Bone marrow aspirate smear · 40× oil immersion: 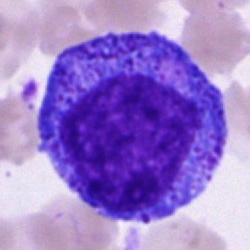

Morphology consistent with a progranulocyte.